Bone marrow smear
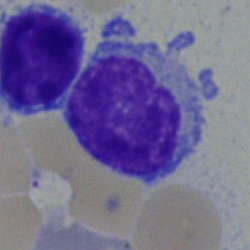 This is a lymphocyte.